Peripheral blood film: 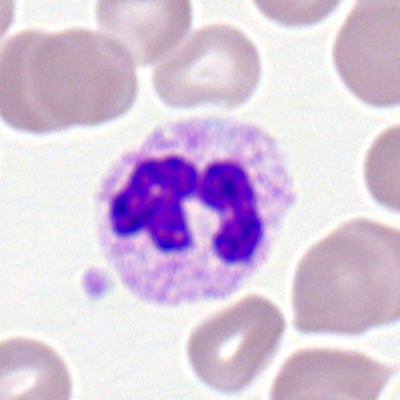

Cell at the center identified as a polymorphonuclear neutrophil.